Pappenheim-stained. Bone marrow smear.
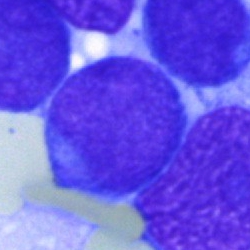
Classification = blast cell.